Bone marrow aspirate smear — 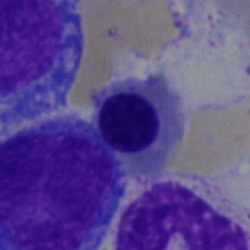
Morphological class = nucleated red blood cell.